250×250 · cell of interest centered in the field · bone marrow aspirate smear — 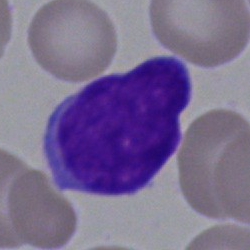

Cell = blast cell.